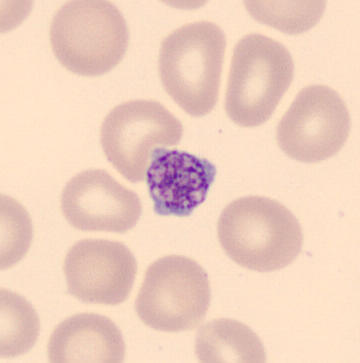
Preparation: Peripheral blood smear.
Thrombocyte.